Bone marrow smear:
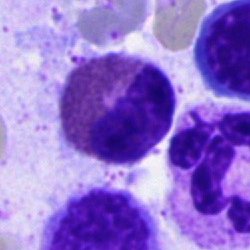

The classification is eosinophil.